Peripheral blood film
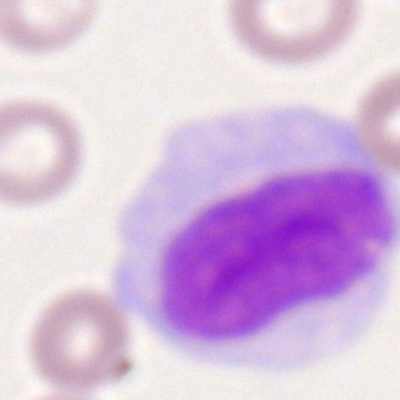 Specimen: peripheral blood smear.
Cell: monocyte.